Bone marrow smear
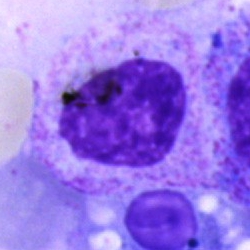Specimen: bone marrow smear.
Classification: myelocyte.
Lineage: myeloid.